Cropped around one cell. Peripheral blood smear.
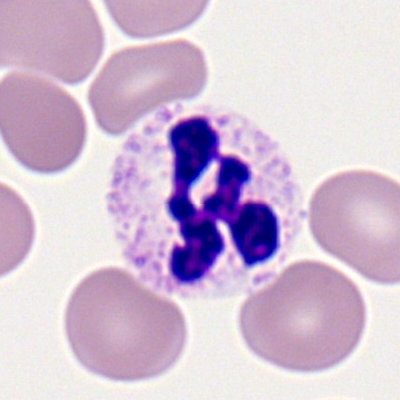
The cell shown is a segmented neutrophil.